Bone marrow aspirate smear
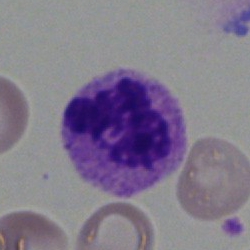

The cell shown is a neutrophil (segmented).